Bone marrow aspirate smear; 40× oil immersion — 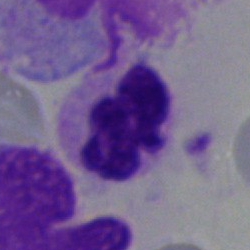 Showing a polymorphonuclear neutrophil.